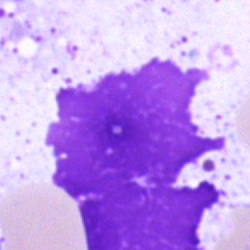
Showing an artefact.